Bone marrow aspirate smear
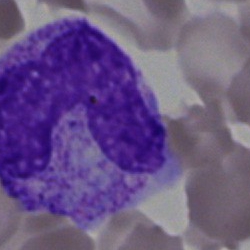

A band neutrophil.